Bone marrow aspirate smear — 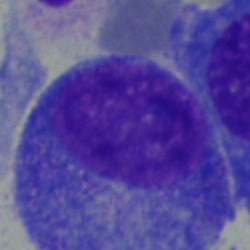Showing a progranulocyte.